Bone marrow aspirate smear:
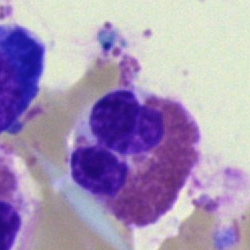 Cell type: eosinophil.